Bone marrow smear — 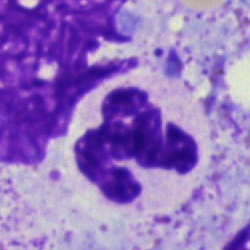

Impression → neutrophil (segmented).